Bone marrow aspirate smear.
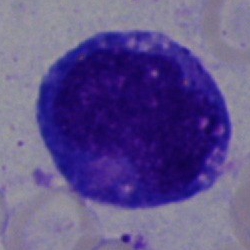
Q: What is shown here?
A: A blast cell.